Bone marrow aspirate smear — 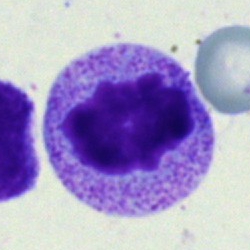 Unidentifiable cell.